Bone marrow smear · May-Grünwald-Giemsa stain.
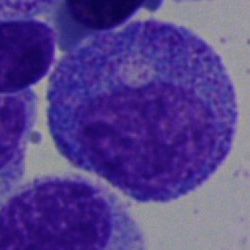Morphology → promyelocyte.